Bone marrow aspirate smear.
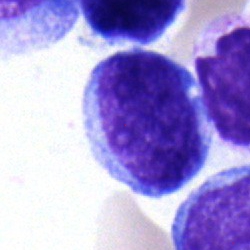
Classification = blast cell.